Bone marrow smear · single-cell crop: 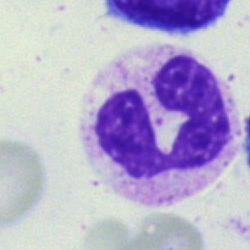

Q: Identify the cell.
A: It is a segmented neutrophil.